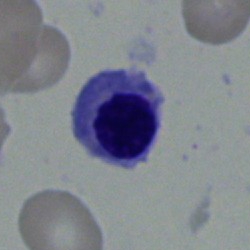
Bone marrow aspirate smear, cell at the center — nucleated red blood cell.